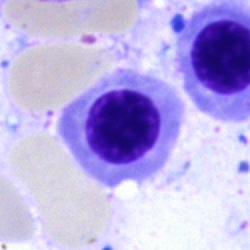Cell at the center identified as an erythroblast.